Brightfield microscopy, 40× oil immersion; bone marrow aspirate smear.
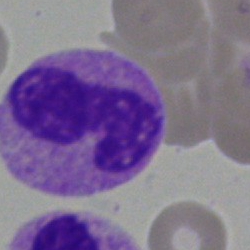 Morphological class = segmented neutrophil.